Bone marrow aspirate smear: 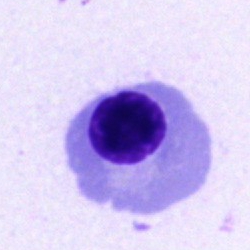{"cell_type": "erythroblast", "lineage": "erythroid"}